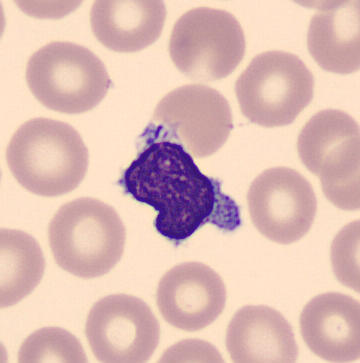 Morphological class — lymphocyte.
CellaVision DM96. Peripheral blood smear.